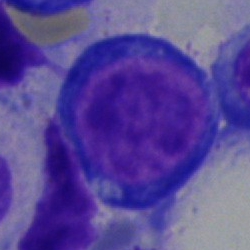Showing a pronormoblast.